Bone marrow aspirate smear.
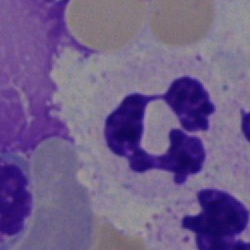
Q: What type of cell is this?
A: A polymorphonuclear neutrophil.